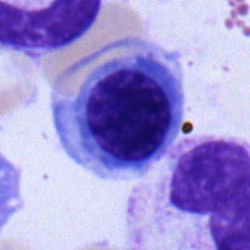
Classification — normoblast.